40× objective, oil immersion. Bone marrow smear
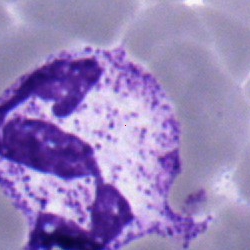Q: What cell is this?
A: This is a polymorphonuclear neutrophil.